Bone marrow aspirate smear. MGG-stained — 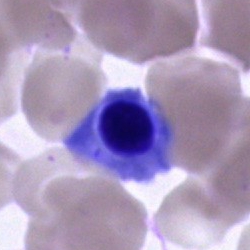This is a normoblast.